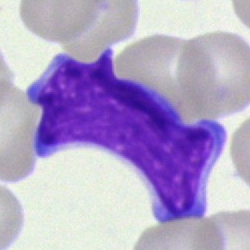 Morphology — blast cell.